250×250 · bone marrow aspirate smear:
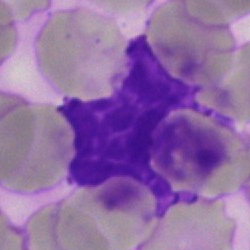Morphology consistent with an artifact.